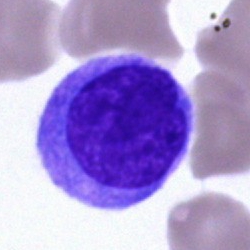 Cell — blast.